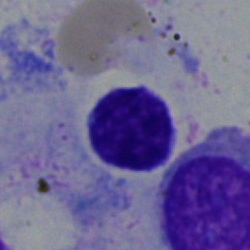Showing a lymphocyte.